Bone marrow aspirate smear:
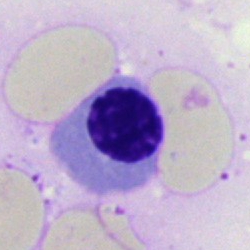

Morphological class: nucleated red blood cell.